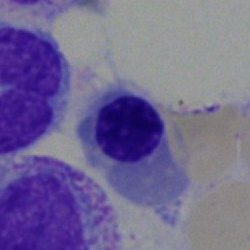
Q: What is the morphological classification of this cell?
A: This is a normoblast.